Bone marrow smear: 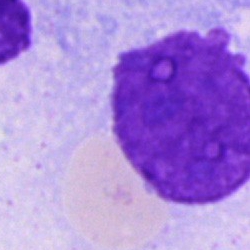 Q: What is shown here?
A: This is an artefact.